Bone marrow smear.
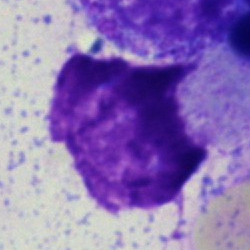
Specimen: bone marrow aspirate smear.
Cell type: artefact.